Bone marrow smear: 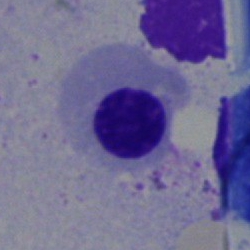
Morphology consistent with a nucleated red cell.